Bone marrow smear · single-cell crop · 250×250.
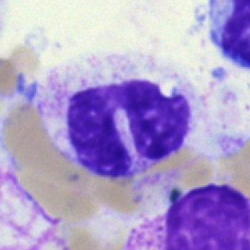
Cell at the center identified as a segmented neutrophil.